Field centered on one cell. Bone marrow aspirate smear. May-Grünwald-Giemsa stain
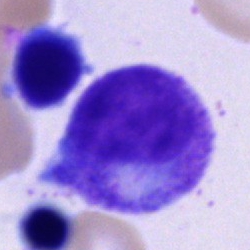

Q: What type of cell is this?
A: This is a promyelocyte.